Bone marrow smear. 250 by 250 pixels.
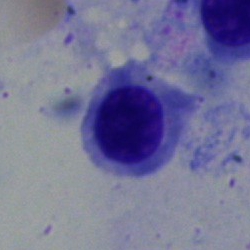

Q: What is the morphological classification of this cell?
A: This is a nucleated red cell.